Bone marrow aspirate smear — 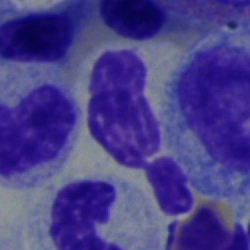 Morphology consistent with a segmented neutrophil.